40× oil immersion; bone marrow smear; 250 by 250 pixels.
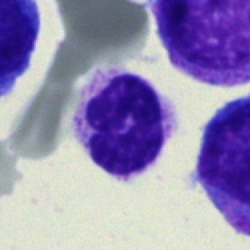 Specimen: bone marrow smear.
Morphological class: band-form neutrophil.
Lineage: myeloid.